400 by 400 pixels; peripheral blood film:
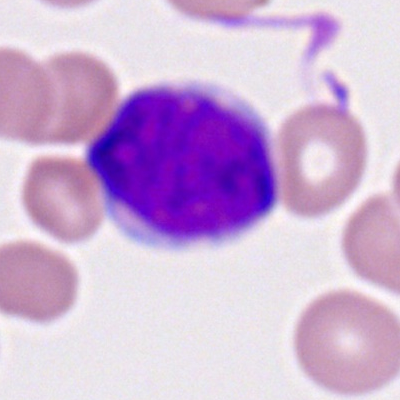Morphology → myeloid blast.